Bone marrow aspirate smear
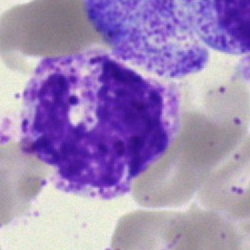 Cell: basophil.